Bone marrow aspirate smear: 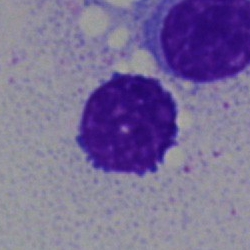
An artifact.